Bone marrow smear.
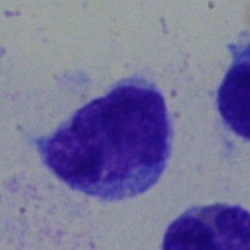

Cell type: lymphocyte.